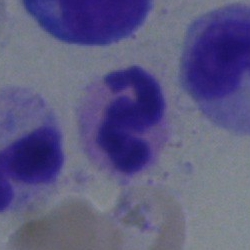

Classification: neutrophil (segmented).